Bone marrow smear — 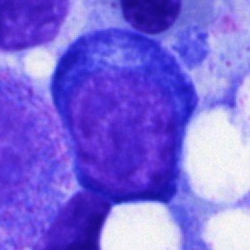Morphology consistent with a pronormoblast.